May-Grünwald-Giemsa stain · 40× oil immersion · bone marrow smear — 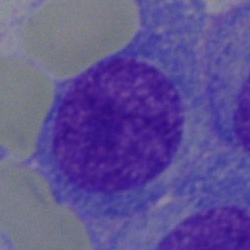
{"cell_type": "plasma cell"}